Peripheral blood smear; 100× objective, oil immersion:
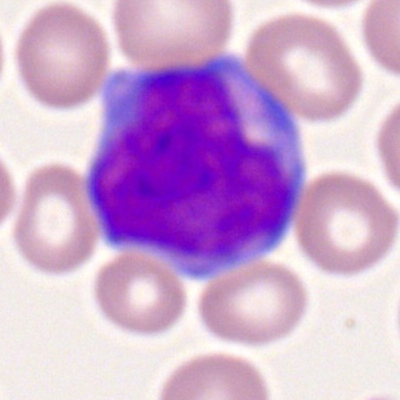
Cell type — myeloid blast.